250×250. Bone marrow smear. 40× objective, oil immersion:
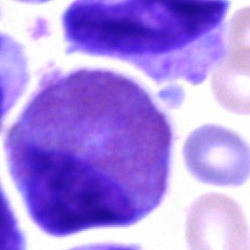

Impression — eosinophilic granulocyte.